Bone marrow smear; 250×250 px
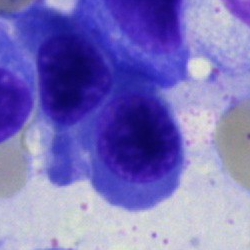
Q: What type of cell is this?
A: This is a nucleated red cell.